Bone marrow smear — 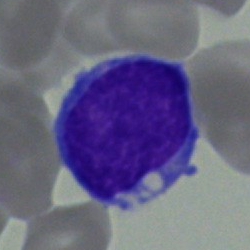Q: Identify the cell.
A: This is a blast cell.